Bone marrow smear
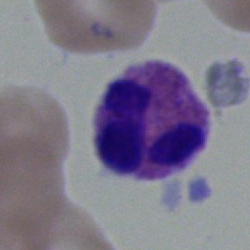
Cell at the center identified as a segmented neutrophil.